Bone marrow aspirate smear.
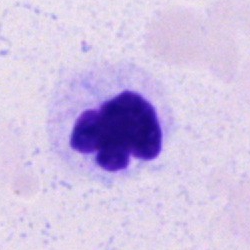

The morphological class is segmented neutrophil.